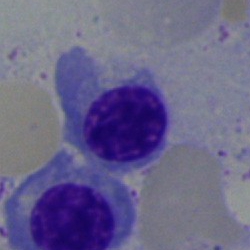

An erythroblast.